Bone marrow smear.
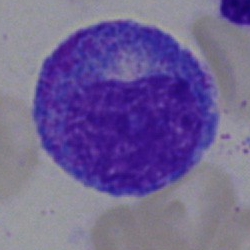Classification — progranulocyte.